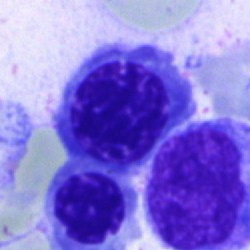Q: What type of cell is this?
A: It is an erythroblast.